40× objective, oil immersion. Bone marrow aspirate smear:
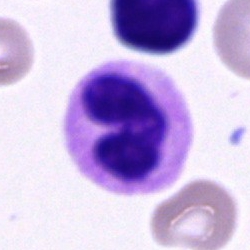 Morphological class — segmented neutrophil.